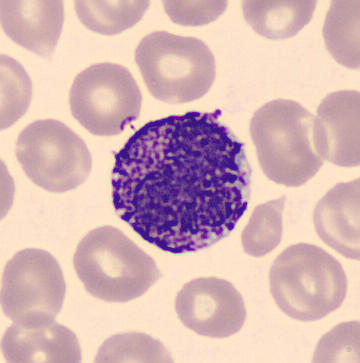Cell type — basophil.